Cropped around one cell; bone marrow smear:
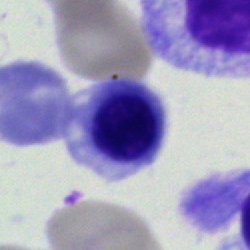Q: What is shown here?
A: This is a nucleated red cell.